Bone marrow smear · 250×250.
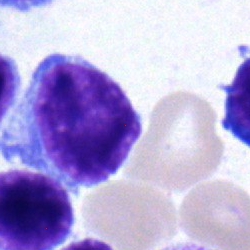
The cell shown is a lymphocyte.